250×250 px; bone marrow aspirate smear.
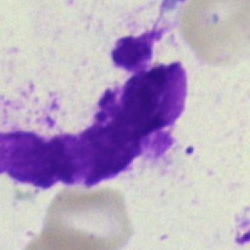Cell — artefact.